Bone marrow smear — 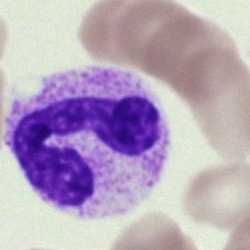This is a stab cell.